Field centered on one cell; bone marrow aspirate smear
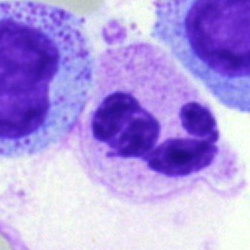
Q: What cell is this?
A: It is a polymorphonuclear neutrophil.